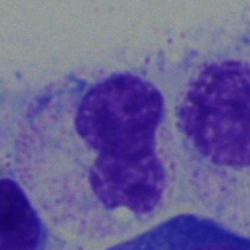

The cell shown is a neutrophil (band).